Bone marrow aspirate smear; cell of interest centered in the field:
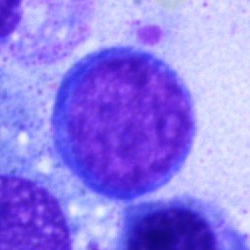

Q: What type of cell is this?
A: It is a lymphocyte.